Bone marrow aspirate smear · single-cell crop.
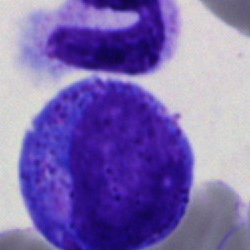Q: Which cell type is shown here?
A: A promyelocyte.